250 by 250 pixels · brightfield, 40× oil-immersion objective · bone marrow aspirate smear — 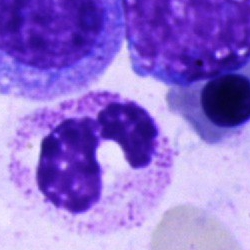Cell: neutrophil (segmented).